Bone marrow smear. Field centered on one cell — 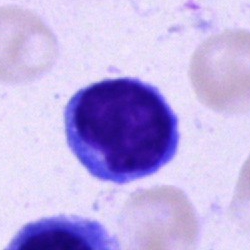

Showing a lymphocyte.